Pappenheim-stained; bone marrow aspirate smear: 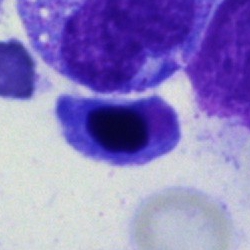 Morphology consistent with a nucleated red blood cell.